Brightfield, 40× oil-immersion objective. Bone marrow smear.
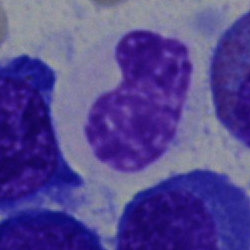 Metamyelocyte.